Bone marrow aspirate smear; May-Grünwald-Giemsa/Pappenheim stain: 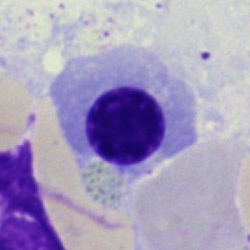Cell: nucleated red cell.